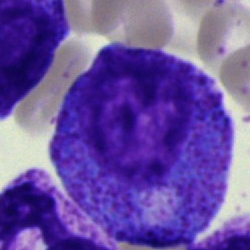

Morphological class: promyelocyte.